400 by 400 pixels · peripheral blood film:
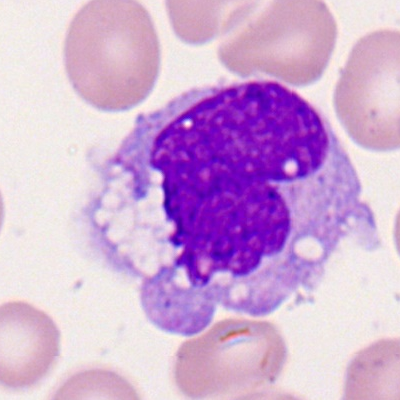The classification is monocyte.